Bone marrow smear · brightfield microscopy, 40× oil immersion · cropped around one cell:
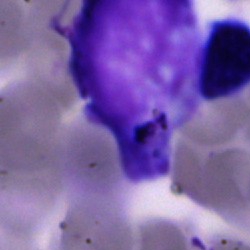Q: What is shown here?
A: This is an artifact.